Bone marrow smear.
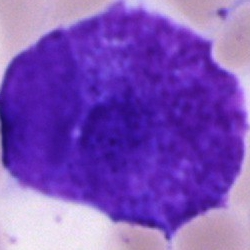Q: What is the morphological classification of this cell?
A: Blast cell.